Bone marrow aspirate smear.
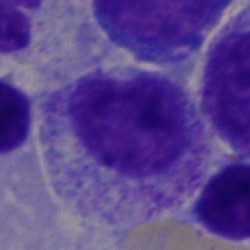 Cell type — myelocyte.